Peripheral blood film.
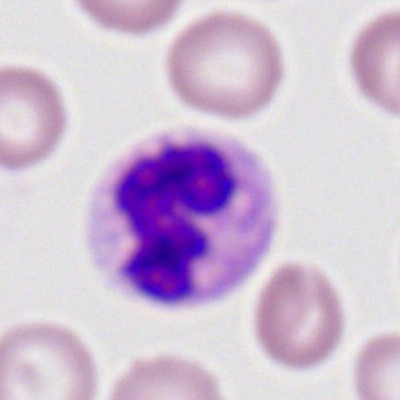Q: Which cell type is shown here?
A: It is a polymorphonuclear neutrophil.